Bone marrow smear
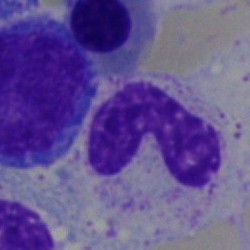 This is a band-form neutrophil.